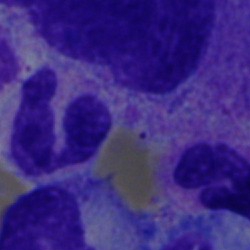Morphology consistent with a neutrophil (segmented).